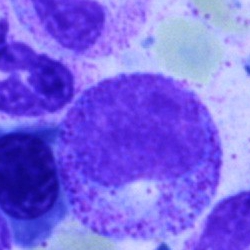
Morphological class — myelocyte.